250×250 px · cell of interest centered in the field · bone marrow aspirate smear
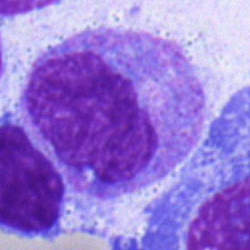Q: What is shown here?
A: This is a monocyte.